May-Grünwald-Giemsa/Pappenheim stain. Bone marrow aspirate smear.
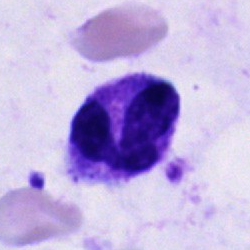The morphological class is segmented neutrophil.